Bone marrow aspirate smear; Pappenheim-stained — 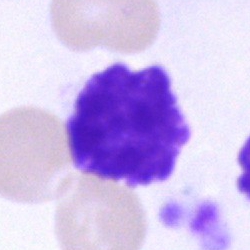
Specimen: bone marrow smear.
Cell: artifact.